40× objective, oil immersion. Bone marrow smear. Cropped around one cell:
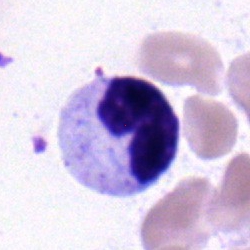Showing a band neutrophil.